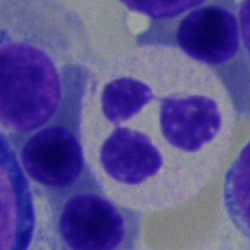 Q: What is the morphological classification of this cell?
A: Neutrophil (segmented).